Peripheral blood film.
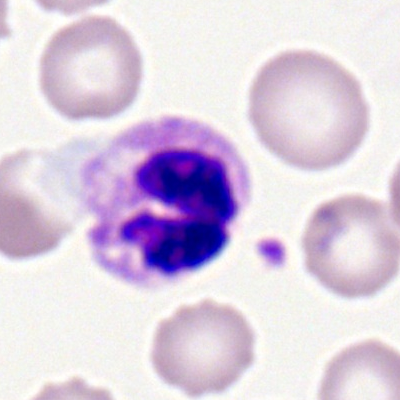 Cell type: segmented neutrophil.